Bone marrow smear:
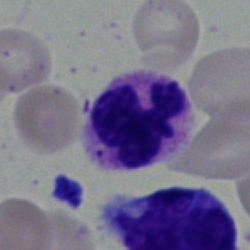Showing a neutrophil (segmented).